Peripheral blood smear.
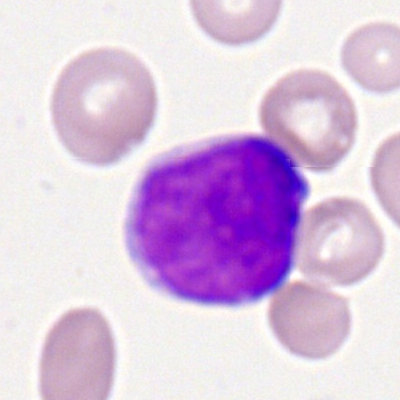
Q: Which cell type is shown here?
A: This is a myeloblast.